Bone marrow smear
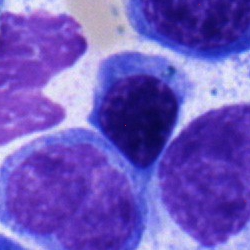 Specimen: bone marrow smear.
Morphological class: erythroblast.